Bone marrow smear · 250×250 · single-cell crop
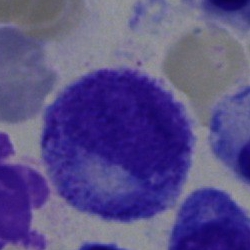
Morphology — progranulocyte.